Brightfield, 40× oil-immersion objective · cropped around one cell · bone marrow aspirate smear — 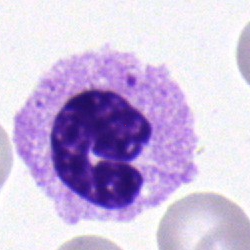Morphological class = neutrophil (segmented).